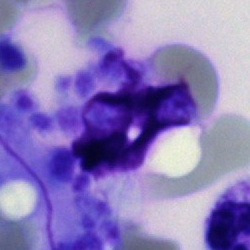

Single-cell crop from a bone marrow smear: artifact.